Field centered on one cell · Pappenheim-stained · bone marrow aspirate smear: 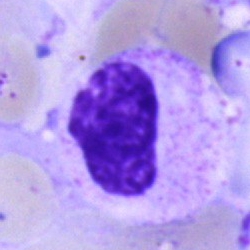 Cell: artifact.